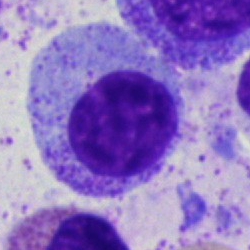

Cell — myelocyte.